Peripheral blood smear. 100× oil immersion. Image size 400×400
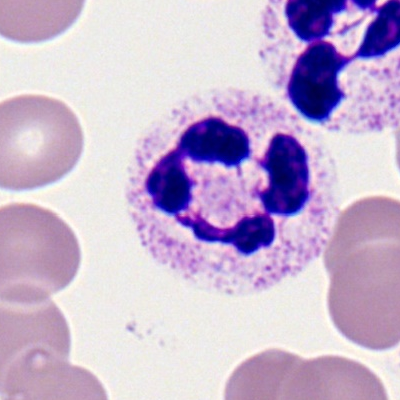The cell type is polymorphonuclear neutrophil.